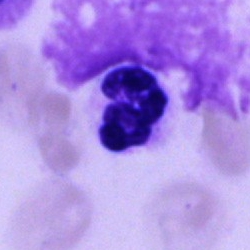Morphology consistent with a segmented neutrophil.